Bone marrow smear.
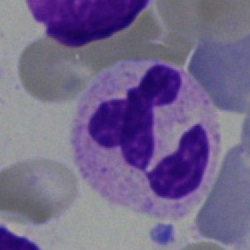 Specimen: bone marrow aspirate smear.
Classification: segmented neutrophil.
Lineage: myeloid.